Pappenheim-stained · 40× objective, oil immersion · bone marrow smear: 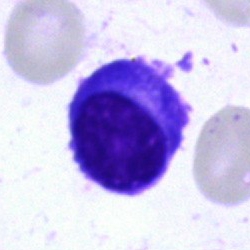

Cell type — plasma cell.